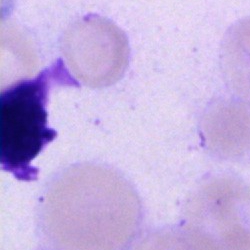

Specimen: bone marrow aspirate smear.
Classification: artifact.